Bone marrow smear: 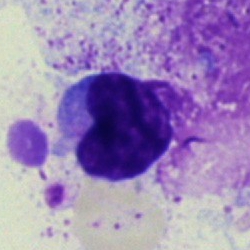 Morphology consistent with a lymphocyte.